Cropped around one cell · bone marrow smear
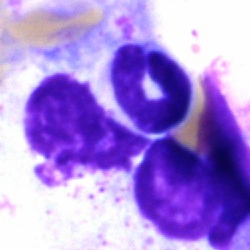

Q: What is shown here?
A: It is a band neutrophil.